Cell of interest centered in the field · peripheral blood film · 400×400:
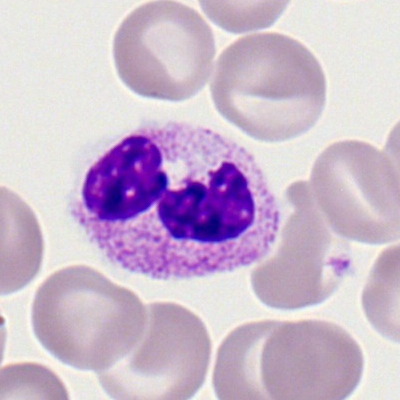
The morphological class is polymorphonuclear neutrophil.